Bone marrow aspirate smear: 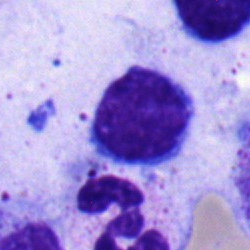 A lymphocyte.